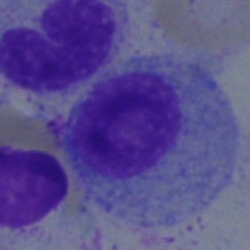 Single-cell crop from a bone marrow smear: myelocyte.